Bone marrow smear: 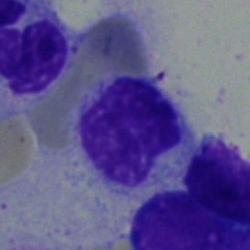 Q: What type of cell is this?
A: A lymphocyte.